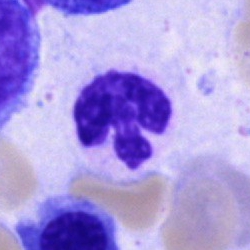

The classification is polymorphonuclear neutrophil.